Bone marrow smear: 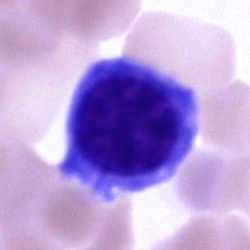Morphology consistent with a nucleated red blood cell.